250×250. Bone marrow aspirate smear. Cropped around one cell: 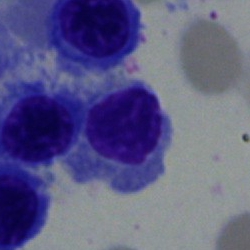Classification = nucleated red cell.